Bone marrow smear · 40× objective, oil immersion — 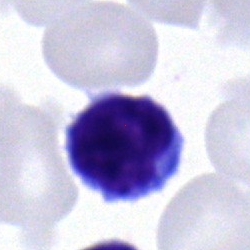Cell at the center identified as a lymphocyte.